Bone marrow smear: 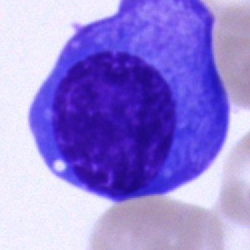Cell at the center identified as a plasmacyte.